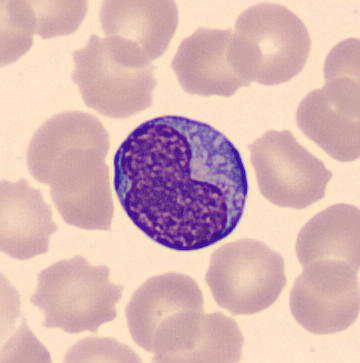 Identified as a monocyte.

Acquisition: May Grünwald-Giemsa stain · peripheral blood film.